Bone marrow smear. 40× oil immersion
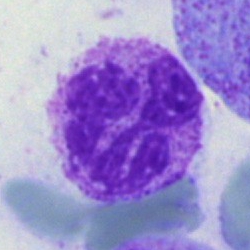 Morphology — neutrophil (segmented).